Bone marrow aspirate smear:
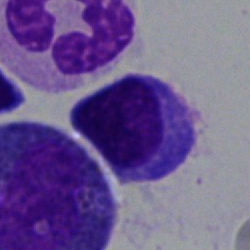
Q: Identify the cell.
A: This is a plasmacyte.